Bone marrow aspirate smear. Field centered on one cell.
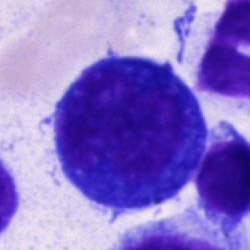 Cell: nucleated red blood cell.